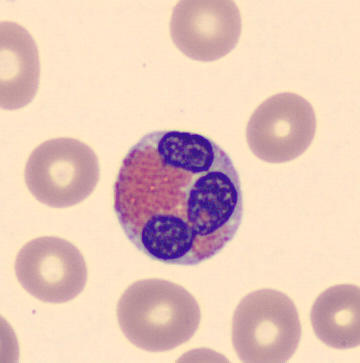Eosinophil.

Peripheral blood smear; automated cell imaging (CellaVision DM96).